Bone marrow smear:
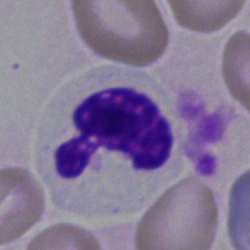 Cell — segmented neutrophil.